Bone marrow smear; MGG-stained — 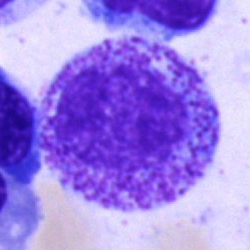 Impression → promyelocyte.